Bone marrow smear; brightfield microscopy, 40× oil immersion.
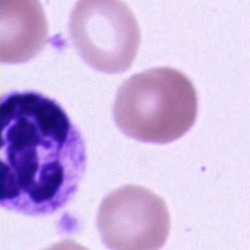Classification: polymorphonuclear neutrophil.